Bone marrow aspirate smear:
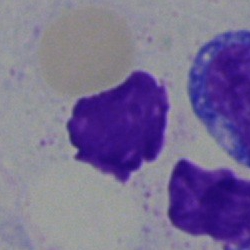

An artifact.